Bone marrow aspirate smear — 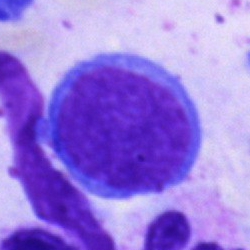
A blast cell.